Single-cell crop. Bone marrow aspirate smear — 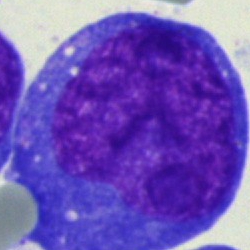
Morphology consistent with a blast.